250×250. Brightfield microscopy, 40× oil immersion. Bone marrow aspirate smear: 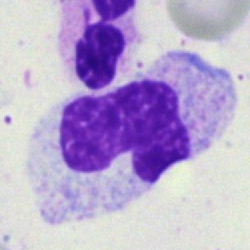
Morphological class: neutrophil (band).